Bone marrow smear; 250×250 — 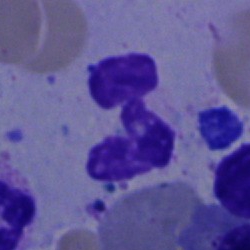

Q: What cell is this?
A: It is a segmented neutrophil.